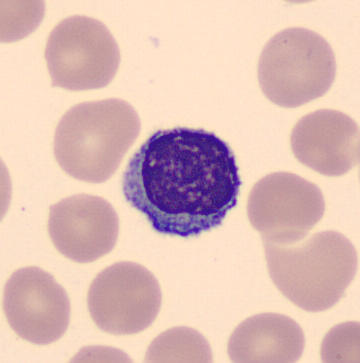
Specimen: peripheral blood film.
Cell type: lymphocyte.
Lineage: lymphoid.